Bone marrow aspirate smear.
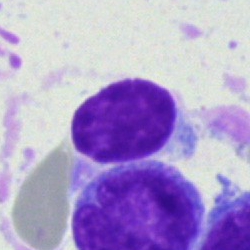 Showing a lymphocyte.